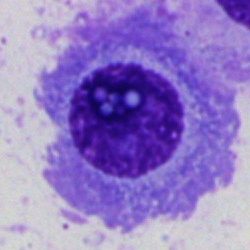 Cell type — plasmacyte.